Bone marrow aspirate smear — 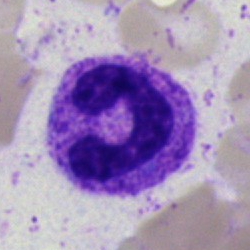

Specimen: bone marrow smear.
Cell: neutrophil (segmented).
Lineage: myeloid.